Bone marrow aspirate smear.
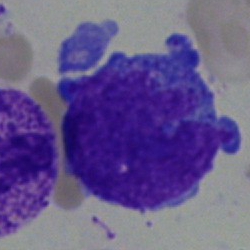

{"cell_type": "blast"}